Peripheral blood film; image size 400×400: 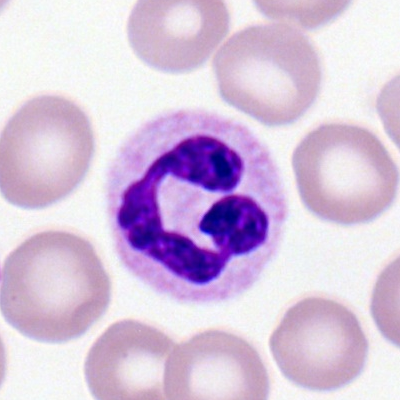
A polymorphonuclear neutrophil.